Bone marrow aspirate smear — 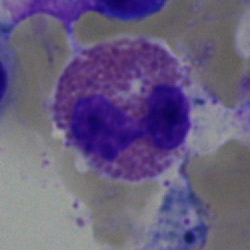 Cell at the center identified as an eosinophil.